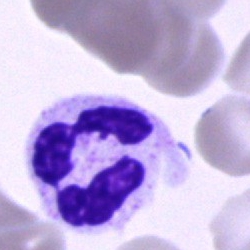Showing a neutrophil (segmented).